Bone marrow aspirate smear: 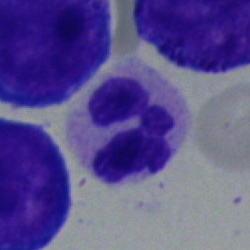Showing a segmented neutrophil.